Bone marrow smear · brightfield, 40× oil-immersion objective · 250×250:
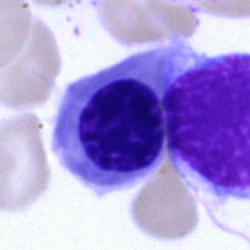

{"cell_type": "normoblast"}